100× objective, oil immersion. Peripheral blood film. Romanowsky stain
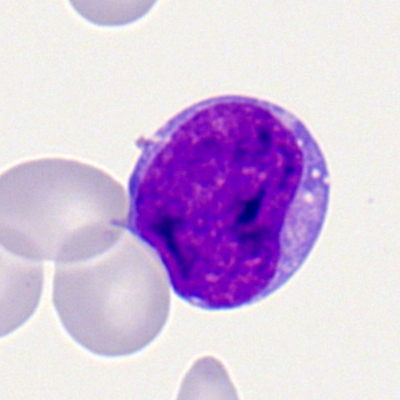 {"cell_type": "myeloblast"}